Bone marrow aspirate smear — 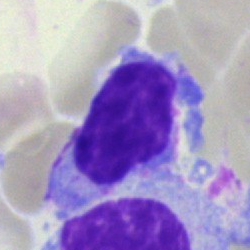
{"cell_type": "lymphocyte"}